Field centered on one cell; Pappenheim-stained; bone marrow aspirate smear.
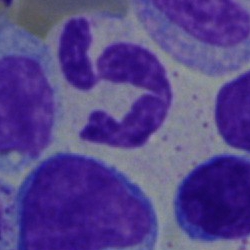
Q: What is the morphological classification of this cell?
A: It is a neutrophil (segmented).